May-Grünwald-Giemsa/Pappenheim stain. Bone marrow aspirate smear. Cell of interest centered in the field.
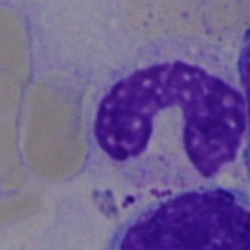

A segmented neutrophil.